Bone marrow smear:
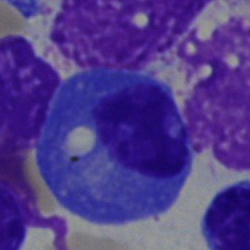
Morphology — plasma cell.